May-Grünwald-Giemsa/Pappenheim stain; bone marrow smear
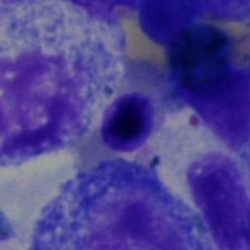

Impression → artifact.